Bone marrow aspirate smear: 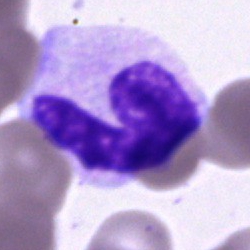 The cell is stab cell.